Bone marrow aspirate smear: 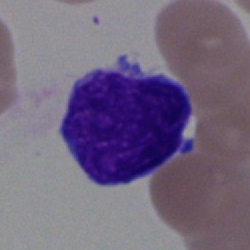 Morphological class: blast cell.